Bone marrow smear; 40× objective, oil immersion — 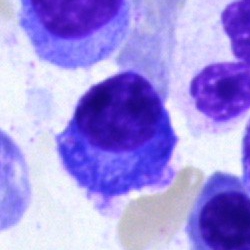

Classification: plasma cell.